Bone marrow smear; field centered on one cell; MGG-stained:
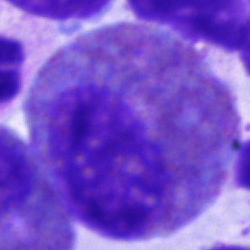 Classification = eosinophilic granulocyte.